Bone marrow aspirate smear; image size 250×250; cell of interest centered in the field:
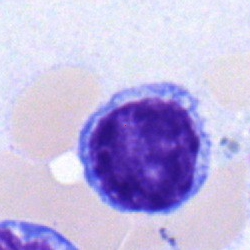 This is a lymphocyte.